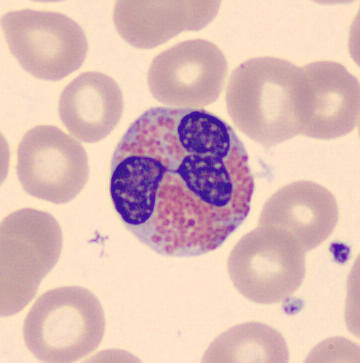
Peripheral blood smear showing an eosinophilic granulocyte.